Bone marrow smear:
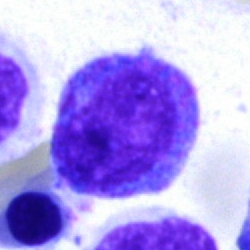

Showing a progranulocyte.